Bone marrow smear
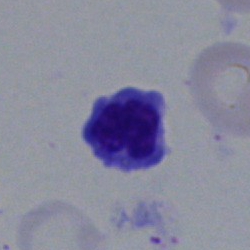Cell at the center identified as an artifact.